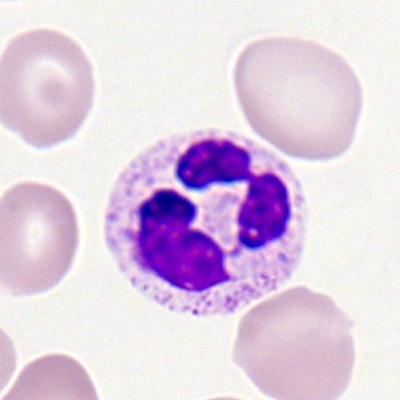 Specimen: peripheral blood film.
Morphological class: segmented neutrophil.
Lineage: myeloid.